250×250 px. Bone marrow smear. Cropped around one cell — 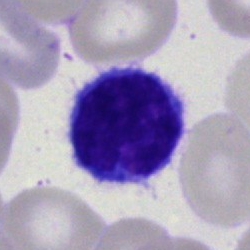

Lymphocyte.